Peripheral blood smear. Romanowsky stain. M8 digital microscope (Precipoint), 100× oil immersion: 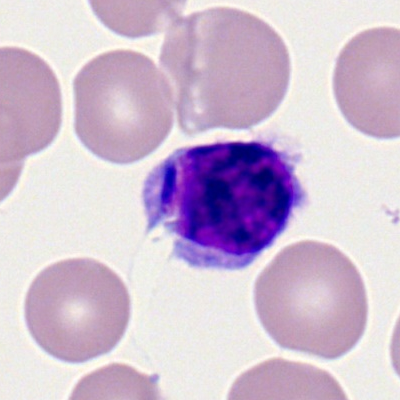 The cell is typical lymphocyte.